Bone marrow aspirate smear — 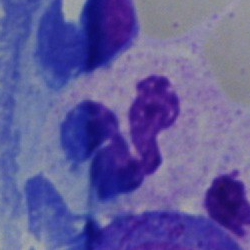

Q: What cell is this?
A: It is a segmented neutrophil.